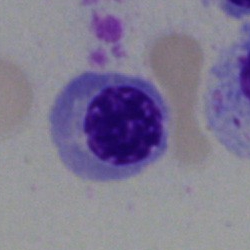 Morphology → normoblast.